Bone marrow aspirate smear · cell of interest centered in the field
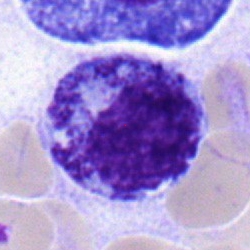
Showing a myelocyte.